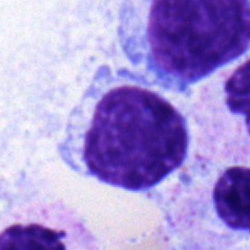

Specimen: bone marrow smear.
Cell: lymphocyte.